Single-cell crop · bone marrow smear.
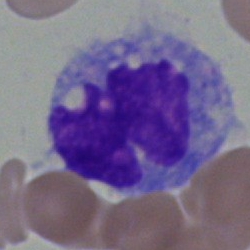

Q: Which cell type is shown here?
A: A monocyte.